Bone marrow aspirate smear
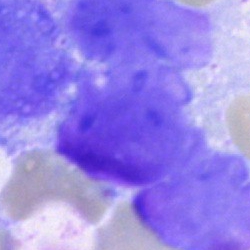
Showing an artifact.